Peripheral blood smear — 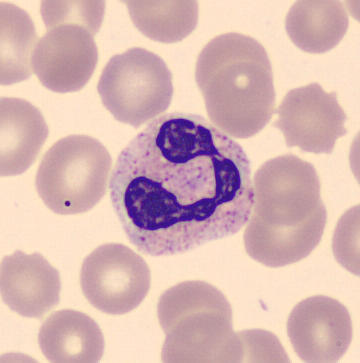 Cell = segmented neutrophil.